Field centered on one cell; bone marrow aspirate smear.
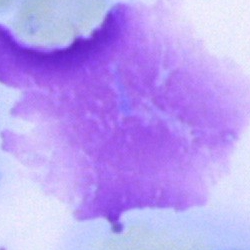 Specimen: bone marrow smear.
Cell: artefact.